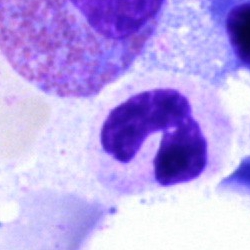

Q: What cell is this?
A: This is a segmented neutrophil.